Single-cell crop. Bone marrow aspirate smear.
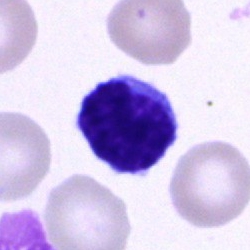 Cell = lymphocyte.